Bone marrow smear
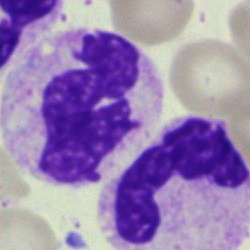Cell type: segmented neutrophil.